Bone marrow smear; Pappenheim-stained
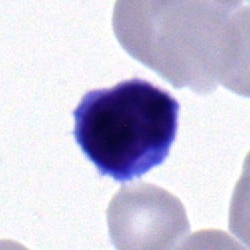 Specimen: bone marrow smear.
Cell type: lymphocyte.